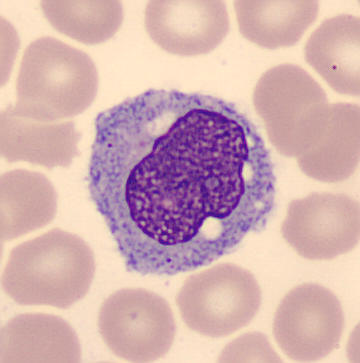Morphology — monocyte.
Peripheral blood film. MGG stain.